Bone marrow aspirate smear · May-Grünwald-Giemsa/Pappenheim stain
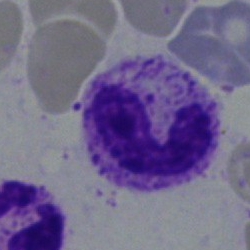Cell: band neutrophil.